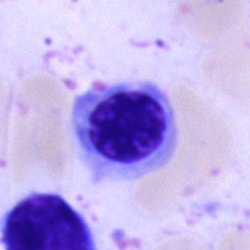Single-cell crop from a bone marrow smear: normoblast.